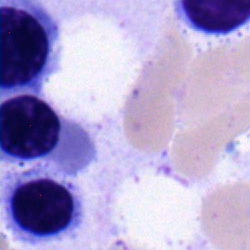

Morphology consistent with a nucleated red cell.